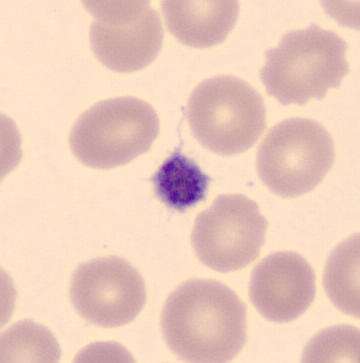
Cell type = thrombocyte.

Peripheral blood smear.